Bone marrow aspirate smear; 250 by 250 pixels
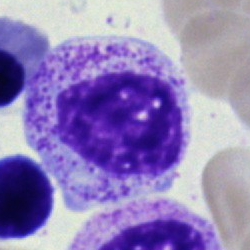
Cell at the center identified as a myelocyte.